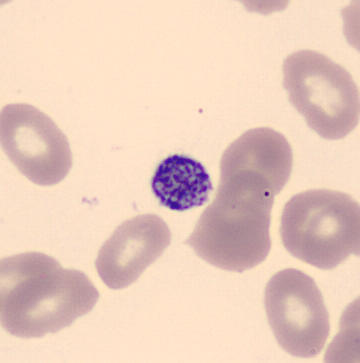Identified as a platelet.